Bone marrow aspirate smear:
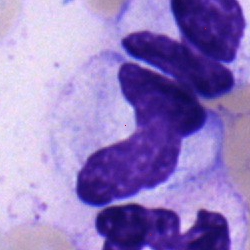 Q: What cell is this?
A: It is a neutrophil (band).